Bone marrow smear — 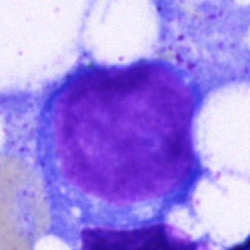

Specimen: bone marrow smear.
Morphological class: blast.